Bone marrow smear:
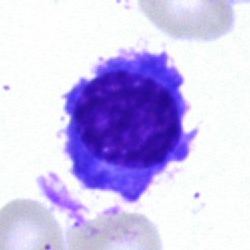
This is a nucleated red cell.